Bone marrow aspirate smear — 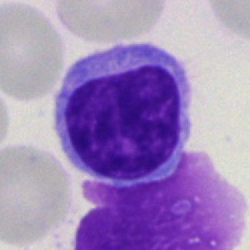Q: What type of cell is this?
A: This is a lymphocyte.